Bone marrow smear — 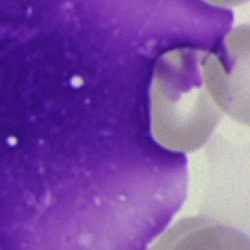

Classification — artifact.